Bone marrow smear:
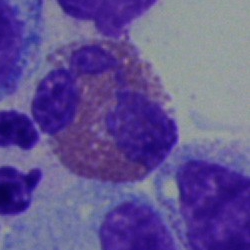 Q: Identify the cell.
A: This is an eosinophilic granulocyte.